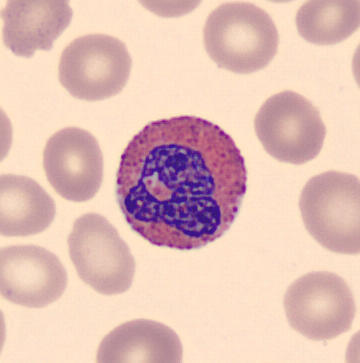

Identified as an eosinophilic granulocyte.